Bone marrow aspirate smear.
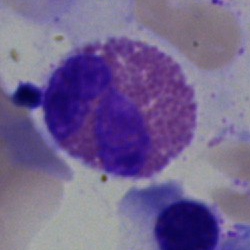 Q: What cell is this?
A: It is an eosinophilic granulocyte.